Peripheral blood film; brightfield, 100× oil-immersion objective — 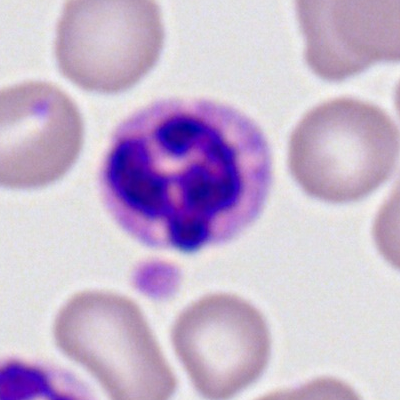

Specimen: peripheral blood smear.
Cell: polymorphonuclear neutrophil.
Lineage: myeloid.